Peripheral blood film. 100× oil immersion, 14.14 px/µm. Romanowsky stain: 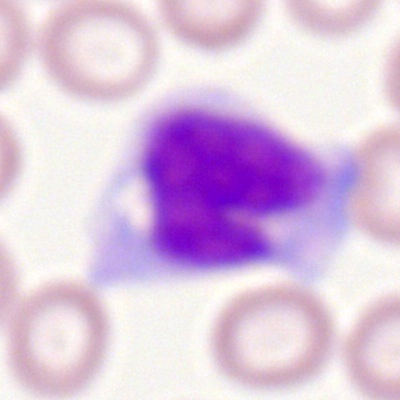 Morphology — monocyte.